Bone marrow smear — 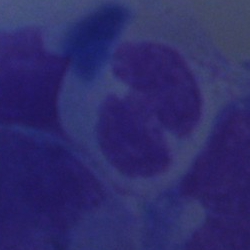Showing an artefact.